Bone marrow aspirate smear — 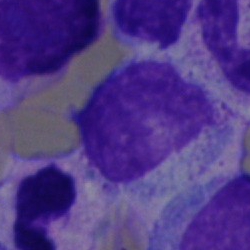
Specimen: bone marrow aspirate smear.
Classification: artifact.